Peripheral blood film. Image size 400×400
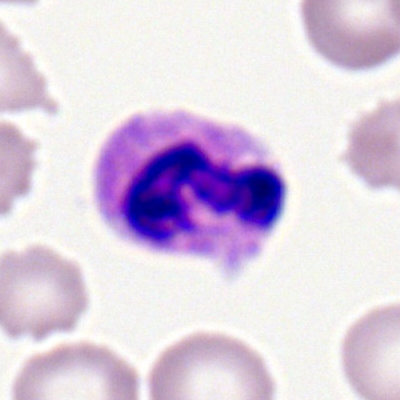 Q: What type of cell is this?
A: A segmented neutrophil.